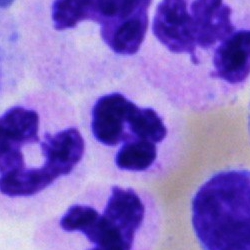 Morphological class: polymorphonuclear neutrophil.